May-Grünwald-Giemsa stain; 250×250; bone marrow smear — 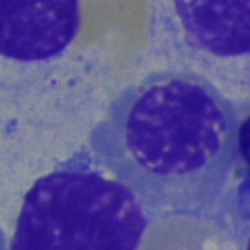An erythroblast.